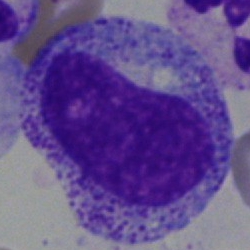

{"cell_type": "metamyelocyte"}